Bone marrow smear: 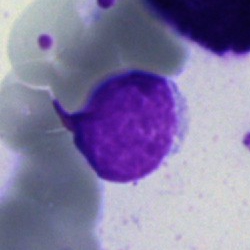Showing a lymphocyte.